Bone marrow aspirate smear — 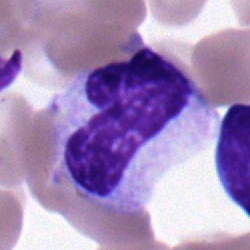

Morphology consistent with a band-form neutrophil.